Peripheral blood film · MGG stain · 360 by 363 pixels — 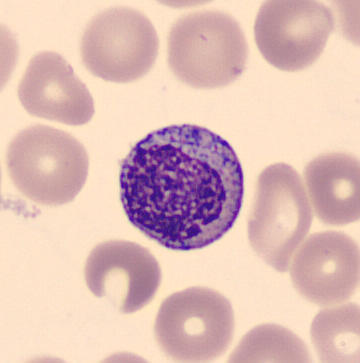 Showing a myelocyte.